Bone marrow aspirate smear: 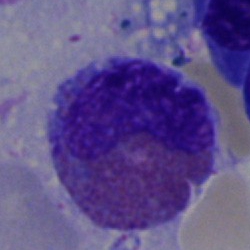 Classification: eosinophilic granulocyte.